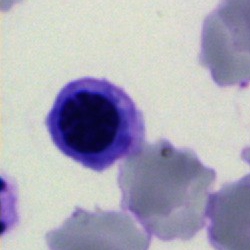 Cell type — normoblast.